250 by 250 pixels · bone marrow aspirate smear.
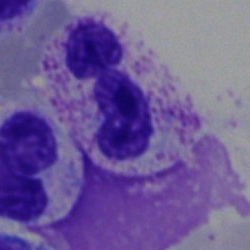Morphology — segmented neutrophil.